40× oil immersion · bone marrow smear:
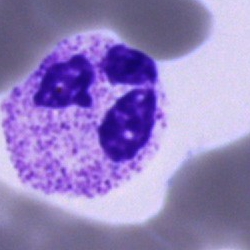

Cell: polymorphonuclear neutrophil.